Pappenheim-stained · bone marrow smear.
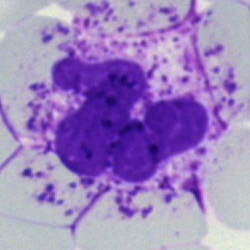Cell type = artefact.